Bone marrow aspirate smear.
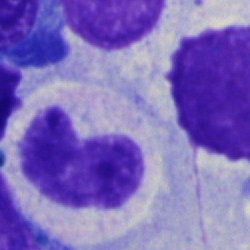{"cell_type": "band neutrophil", "lineage": "myeloid"}